Field centered on one cell; bone marrow aspirate smear; image size 250×250 — 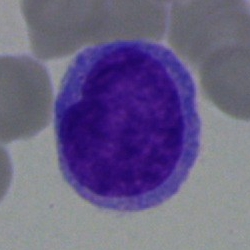Morphology consistent with a blast cell.